Bone marrow aspirate smear.
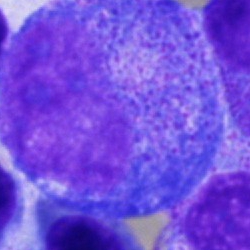

A promyelocyte.